Bone marrow smear: 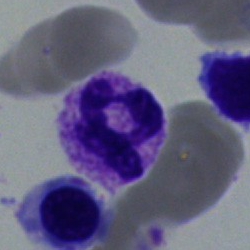A segmented neutrophil.